Bone marrow aspirate smear · 250×250
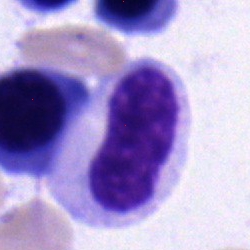Cell: neutrophil (segmented).